Cell of interest centered in the field; bone marrow smear
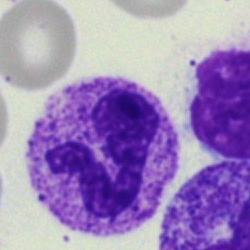

Cell at the center identified as a polymorphonuclear neutrophil.